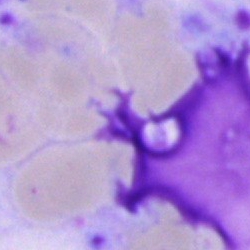 Morphology → artefact.